Brightfield, 40× oil-immersion objective · bone marrow smear
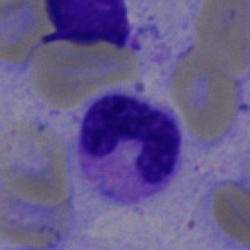Band neutrophil.